250×250 px; bone marrow smear; brightfield, 40× oil-immersion objective — 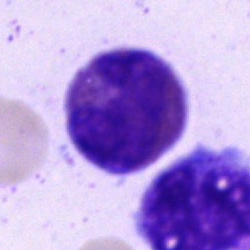Morphology → eosinophilic granulocyte.